Peripheral blood smear · 100× oil immersion:
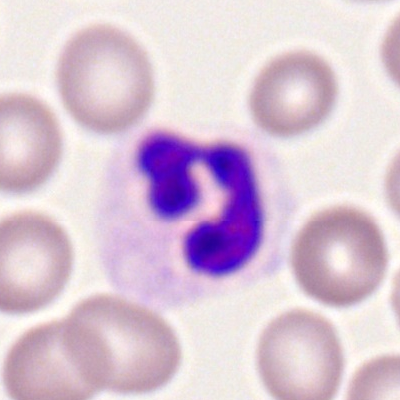This is a polymorphonuclear neutrophil.